Bone marrow smear:
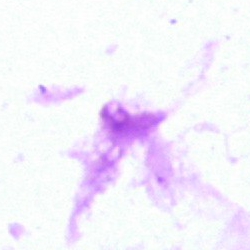 Impression → artefact.